Pappenheim-stained. Field centered on one cell. Bone marrow aspirate smear — 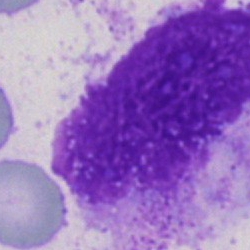
Classification — artifact.